Brightfield, 40× oil-immersion objective · bone marrow aspirate smear · field centered on one cell:
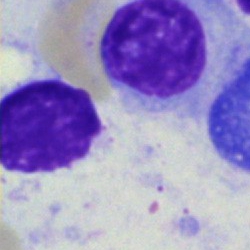Morphological class: artifact.